Bone marrow smear: 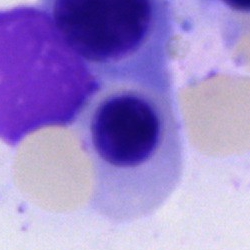

Impression → normoblast.